MGG stain · peripheral blood film: 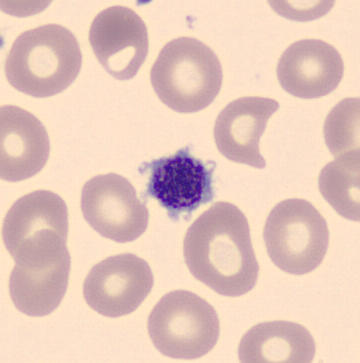
Showing a platelet (thrombocyte).